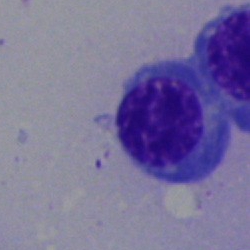Single-cell crop from a bone marrow smear: nucleated red blood cell.